Bone marrow smear: 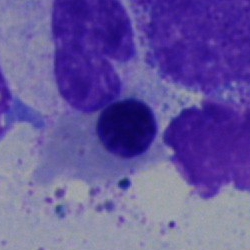
Cell type: nucleated red blood cell.